Brightfield, 40× oil-immersion objective; bone marrow aspirate smear
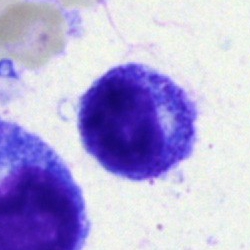

Cell at the center identified as a myelocyte.